Brightfield microscopy, 40× oil immersion. 250 by 250 pixels. Bone marrow aspirate smear:
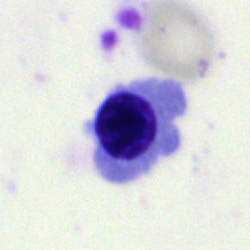Specimen: bone marrow smear.
Cell type: normoblast.
Lineage: erythroid.